Bone marrow aspirate smear · MGG-stained
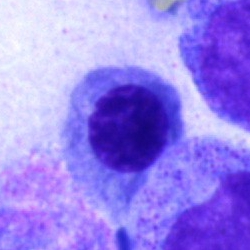A nucleated red blood cell.